MGG-stained. Bone marrow aspirate smear.
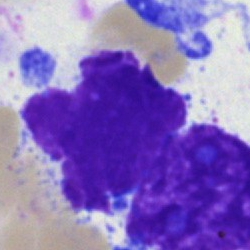

Cell at the center identified as an artefact.